Bone marrow aspirate smear · field centered on one cell
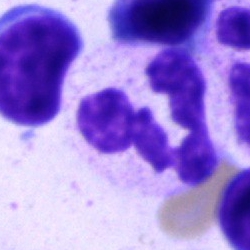Q: What is the morphological classification of this cell?
A: This is a segmented neutrophil.